40× objective, oil immersion; bone marrow smear; cell of interest centered in the field:
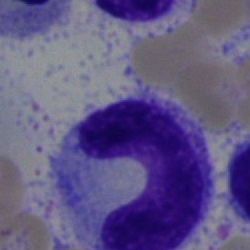

Neutrophil (band).